Bone marrow smear.
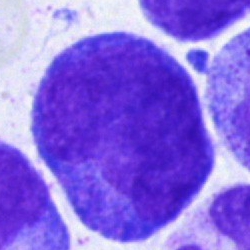Impression → promyelocyte.